Bone marrow smear.
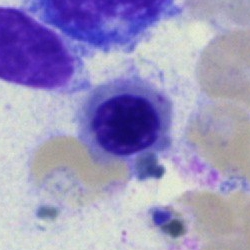Morphology consistent with a normoblast.